Peripheral blood film — 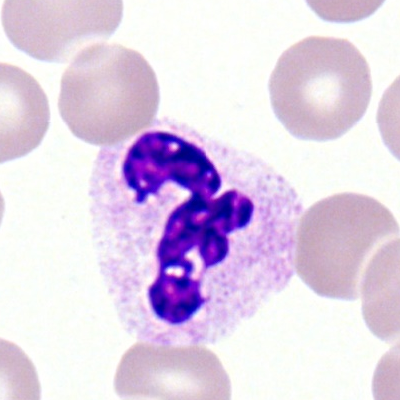
Showing a neutrophil (segmented).